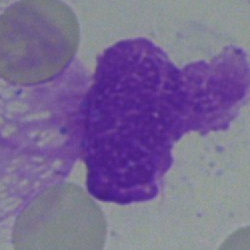 Cell: artifact.